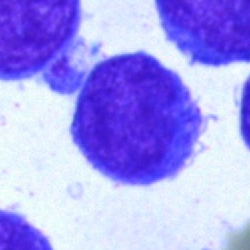The cell type is blast.